Bone marrow smear. Brightfield microscopy, 40× oil immersion.
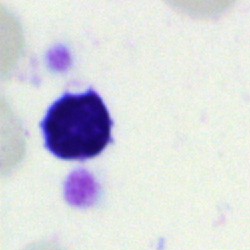

Cell: lymphocyte.